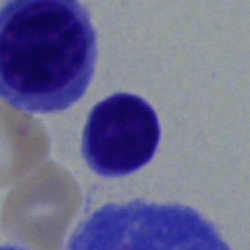
A lymphocyte.